Bone marrow smear; brightfield microscopy, 40× oil immersion — 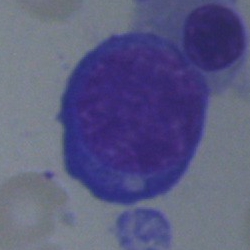 Cell type: normoblast.